Bone marrow smear:
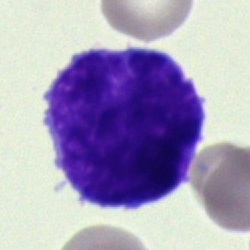Morphological class — blast.